Bone marrow aspirate smear: 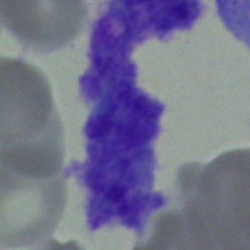Q: What is shown here?
A: Artefact.